40× objective, oil immersion; bone marrow aspirate smear.
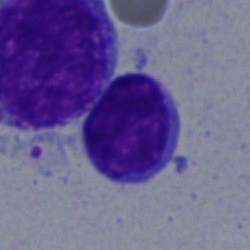
A lymphocyte.